Bone marrow aspirate smear: 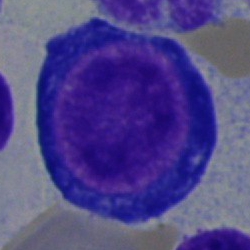Q: What cell is this?
A: Pronormoblast.